Bone marrow smear. Single-cell crop:
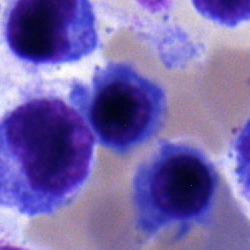

Morphology consistent with a normoblast.